Image size 400×400 · peripheral blood film · M8 digital microscope (Precipoint), 100× oil immersion:
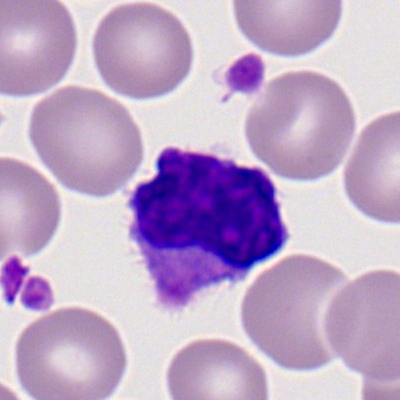

Classification = typical lymphocyte.